Bone marrow smear:
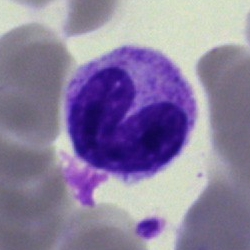Q: Identify the cell.
A: A stab cell.